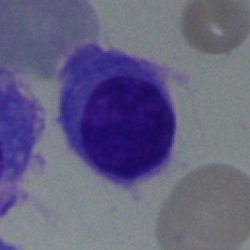 Classification = plasma cell.